Bone marrow smear: 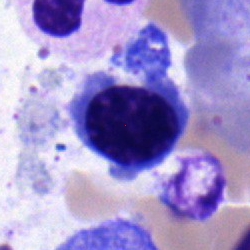
Cell type: erythroblast.